Brightfield, 40× oil-immersion objective. 250×250 px. Bone marrow smear — 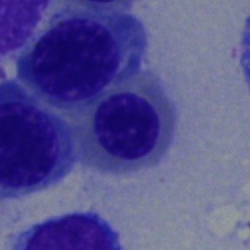Morphological class — nucleated red blood cell.